Peripheral blood smear.
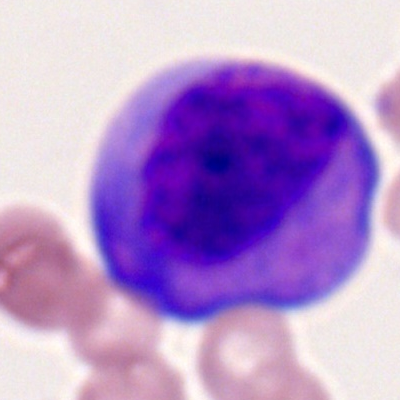 Cell type — myeloid blast.